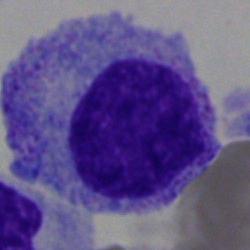

A promyelocyte on a bone marrow smear.